Peripheral blood smear:
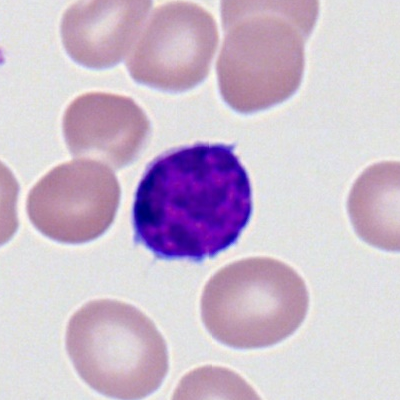
Impression — typical lymphocyte.